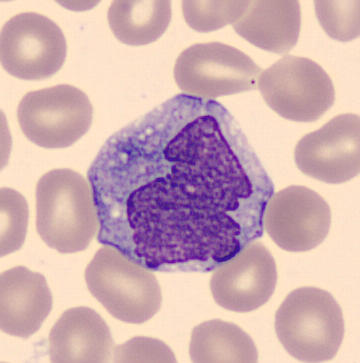 Imaged on a CellaVision DM96 analyser. Field centered on one cell. Peripheral blood smear.
Identified as a monocyte.